Bone marrow aspirate smear · 40× oil immersion — 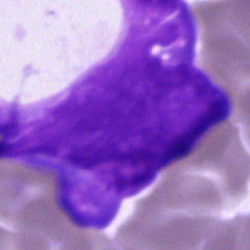 Morphology — blast.